Peripheral blood smear — 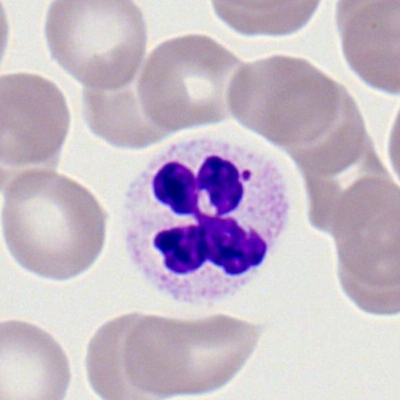 Cell: polymorphonuclear neutrophil.